Bone marrow smear; 40× objective, oil immersion — 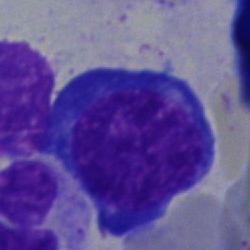

Morphology consistent with a nucleated red blood cell.